Cropped around one cell · 40× objective, oil immersion · bone marrow aspirate smear — 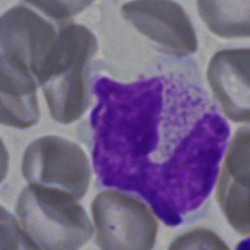 Cell at the center identified as a band-form neutrophil.